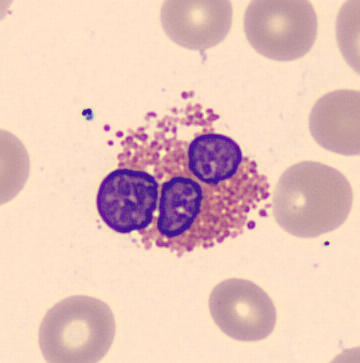
The cell shown is an eosinophilic granulocyte.